Bone marrow aspirate smear — 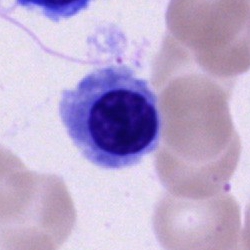

Morphology consistent with a nucleated red blood cell.